May-Grünwald-Giemsa stain · bone marrow aspirate smear · cell of interest centered in the field:
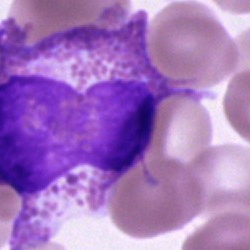 Morphology → eosinophil.